Bone marrow smear.
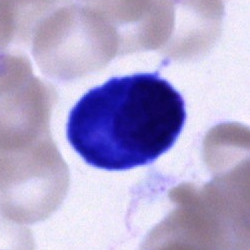 Unidentifiable cell.